Bone marrow aspirate smear · May-Grünwald-Giemsa/Pappenheim stain — 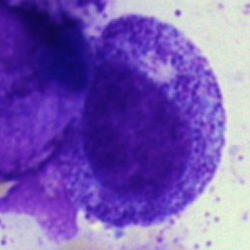

Morphological class: progranulocyte.